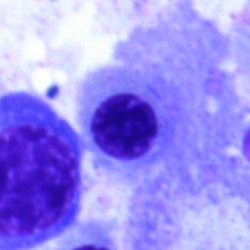Cell at the center identified as an erythroblast.